Bone marrow smear:
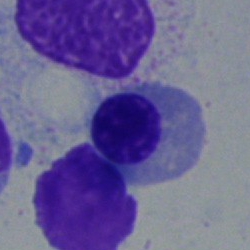

A nucleated red cell.